100× oil immersion; peripheral blood film; cell of interest centered in the field:
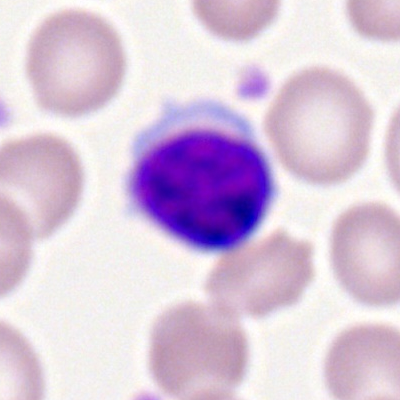 Specimen: peripheral blood smear.
Morphological class: lymphocyte.
Lineage: lymphoid.